Bone marrow aspirate smear · Pappenheim-stained · field centered on one cell: 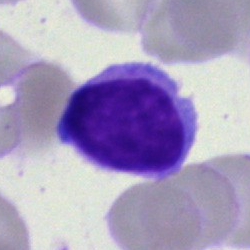

The classification is lymphocyte.